40× oil immersion · bone marrow aspirate smear
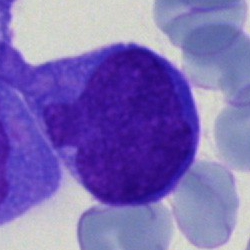

Morphology — blast cell.